Bone marrow smear · 40× oil immersion · single-cell crop: 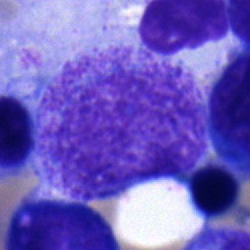Q: Which cell type is shown here?
A: Myelocyte.